Cell of interest centered in the field. Bone marrow smear.
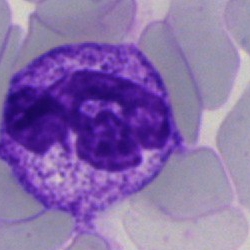 Q: What is shown here?
A: This is a neutrophil (segmented).